Image size 250×250 · bone marrow smear · 40× oil immersion — 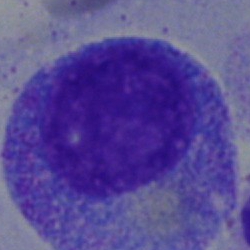
Showing a progranulocyte.